Bone marrow smear: 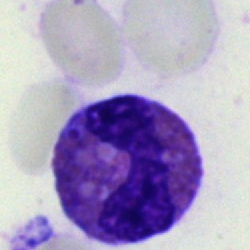Q: Which cell type is shown here?
A: This is an eosinophilic granulocyte.